250×250; bone marrow smear
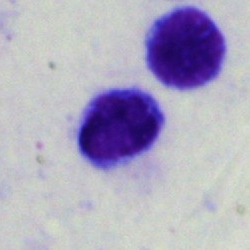

{"cell_type": "lymphocyte", "lineage": "lymphoid"}